Brightfield microscopy, 40× oil immersion; bone marrow smear.
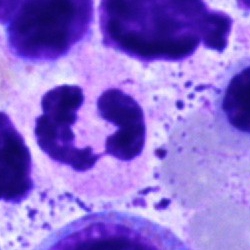
Morphology consistent with a polymorphonuclear neutrophil.